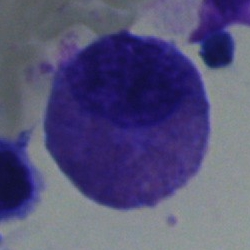Eosinophilic granulocyte.